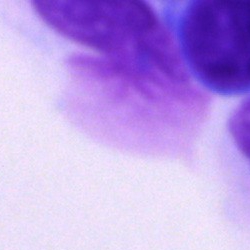
This is an artifact.